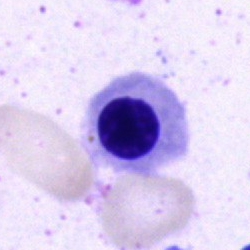
Morphology → erythroblast.